360×363 px; MGG-stained; peripheral blood smear.
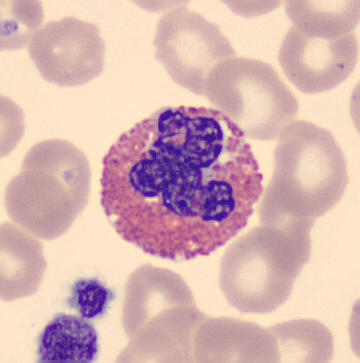Specimen: peripheral blood smear.
Cell type: eosinophil.
Lineage: myeloid.